Peripheral blood film; brightfield, 100× oil-immersion objective; cropped around one cell:
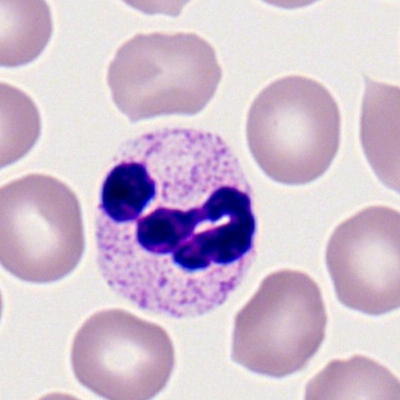 Morphological class: segmented neutrophil.